40× oil immersion. Bone marrow aspirate smear:
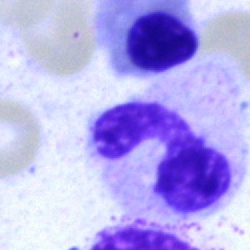 Specimen: bone marrow smear.
Classification: neutrophil (segmented).